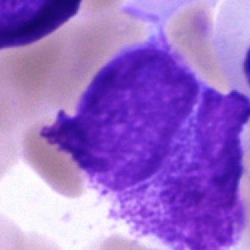
Morphology consistent with an artifact.